400×400 px. Peripheral blood smear. Cropped around one cell — 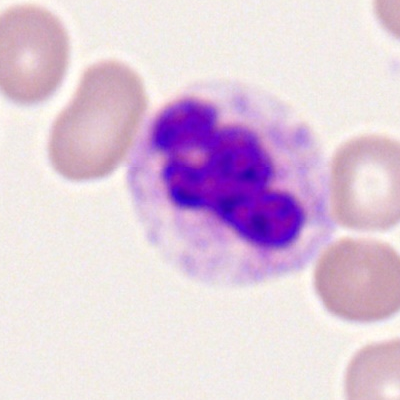 The cell shown is a neutrophil (segmented).